40× objective, oil immersion · cell of interest centered in the field · bone marrow smear
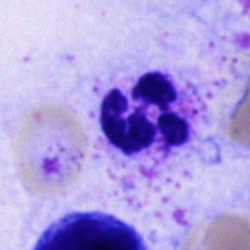
Morphology consistent with a neutrophil (segmented).